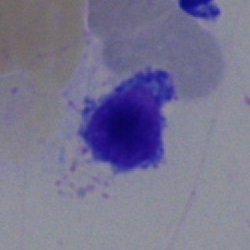

Lymphocyte.